Bone marrow aspirate smear:
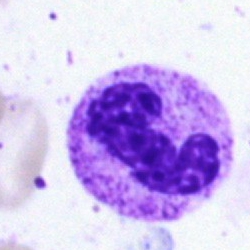
The cell is polymorphonuclear neutrophil.